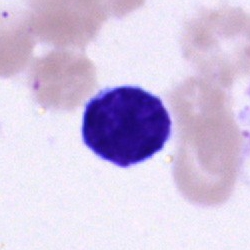 Specimen: bone marrow aspirate smear.
Cell: lymphocyte.
Lineage: lymphoid.